Bone marrow aspirate smear; 40× objective, oil immersion:
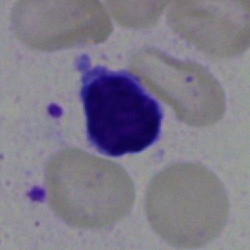
Cell: lymphocyte.